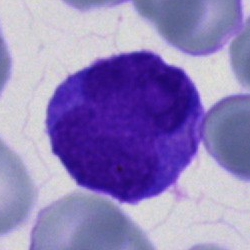
Morphological class: blast cell.